Bone marrow smear
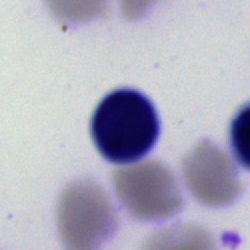

The cell shown is an artefact.